Bone marrow smear: 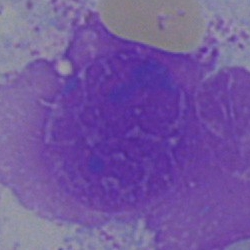 An artefact.